Bone marrow smear: 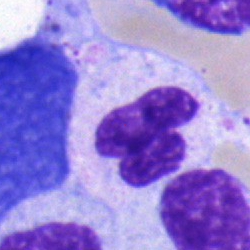This is a polymorphonuclear neutrophil.